Bone marrow smear.
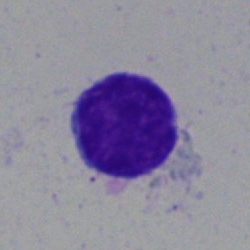

A lymphocyte.